Bone marrow smear:
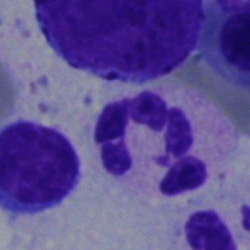
Specimen: bone marrow smear.
Morphological class: neutrophil (segmented).
Lineage: myeloid.